Bone marrow aspirate smear: 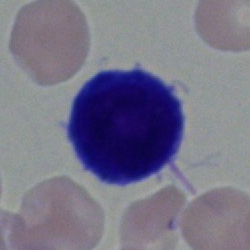
An unidentifiable cell.